Bone marrow aspirate smear:
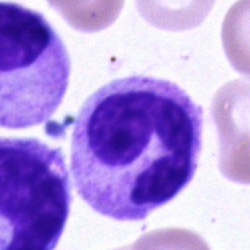This is a polymorphonuclear neutrophil.